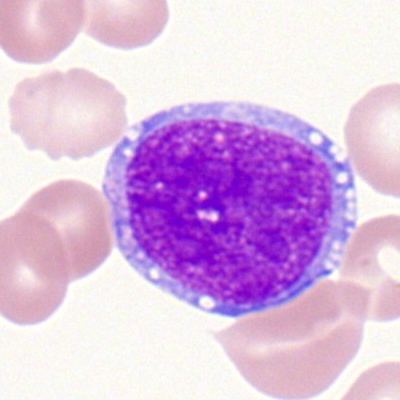
Q: What type of cell is this?
A: Myeloblast.